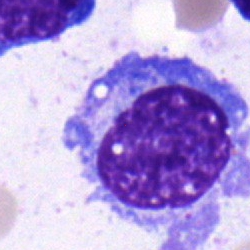

Q: What type of cell is this?
A: It is a plasmacyte.